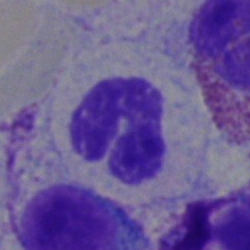 Cell type: stab cell.